Bone marrow smear: 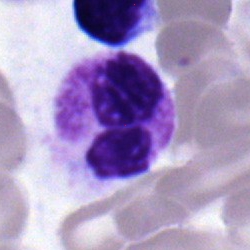
Polymorphonuclear neutrophil.